Bone marrow aspirate smear:
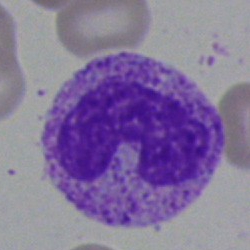The cell shown is a neutrophil (band).